Bone marrow aspirate smear. Field centered on one cell.
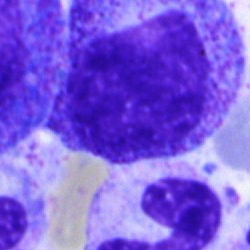 Specimen: bone marrow smear.
Cell: myelocyte.